Bone marrow smear.
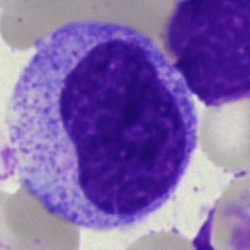
Cell = metamyelocyte.